Pappenheim-stained. Bone marrow smear — 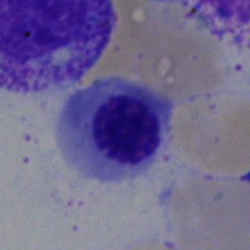An erythroblast.